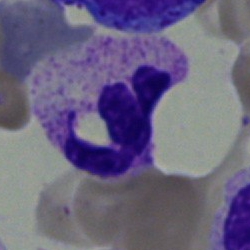Classification — neutrophil (segmented).